Bone marrow smear · May-Grünwald-Giemsa/Pappenheim stain · single-cell crop:
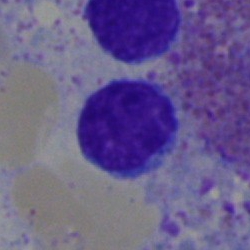
Morphology → lymphocyte.